Peripheral blood film.
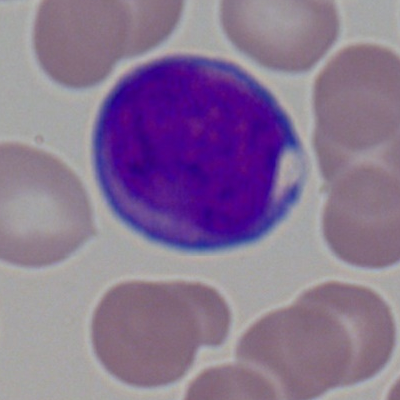
Specimen: peripheral blood film.
Cell type: myeloid blast.